May-Grünwald-Giemsa stain. Bone marrow smear.
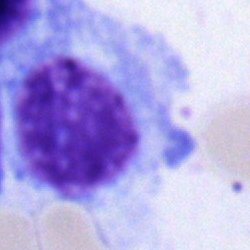
The classification is plasma cell.